MGG-stained · bone marrow aspirate smear:
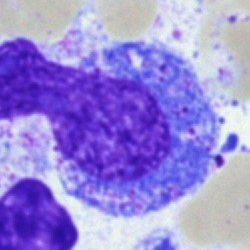

Q: Identify the cell.
A: An unidentifiable cell.